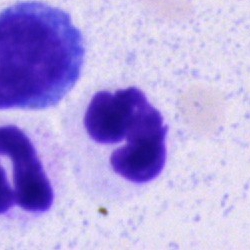
Morphology — neutrophil (segmented).